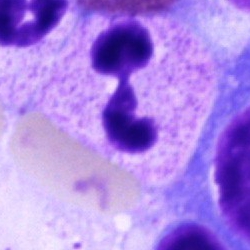

A segmented neutrophil.